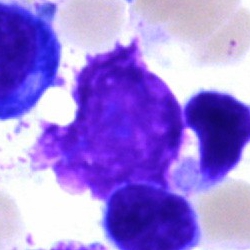
Bone marrow aspirate smear, cell at the center — artifact.